Romanowsky stain · cropped around one cell · peripheral blood smear: 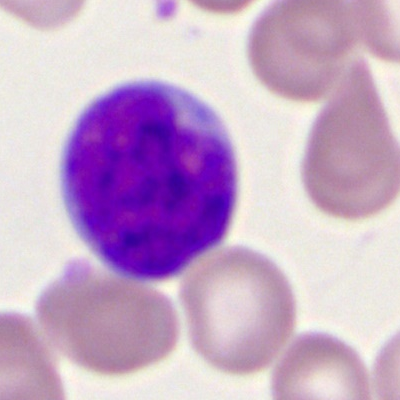

The classification is myeloid blast.